Brightfield microscopy, 40× oil immersion. Bone marrow aspirate smear. 250×250 px — 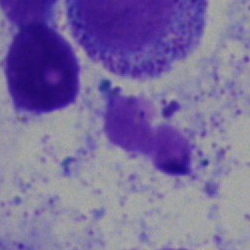 Morphology consistent with an artefact.